Bone marrow smear — 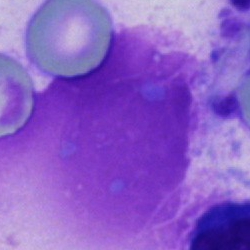

Morphological class — artefact.